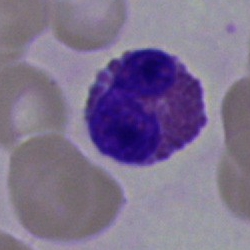 Q: What cell is this?
A: An eosinophilic granulocyte.